Bone marrow aspirate smear.
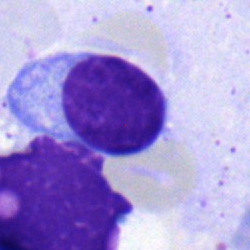The morphological class is lymphocyte.